Bone marrow aspirate smear.
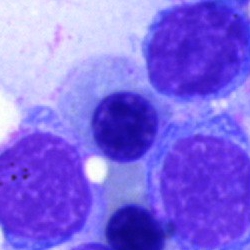

This is a normoblast.